250 by 250 pixels · cell of interest centered in the field · bone marrow aspirate smear
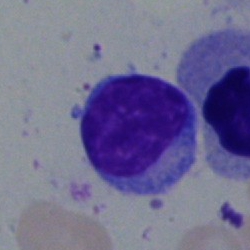

Cell = lymphocyte.